Bone marrow smear: 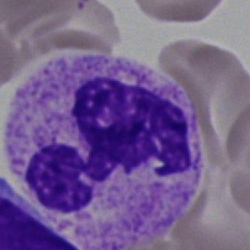
Q: What type of cell is this?
A: This is a polymorphonuclear neutrophil.